Image size 250×250 · bone marrow smear:
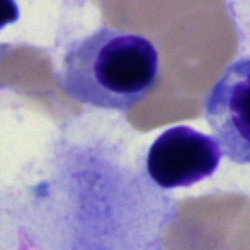

This is a nucleated red cell.